Bone marrow smear.
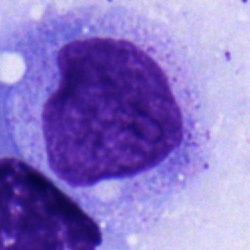
Showing a monocyte.